Bone marrow aspirate smear
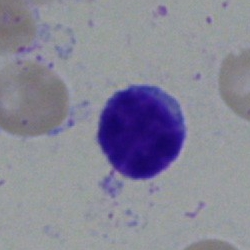Specimen: bone marrow aspirate smear.
Morphological class: lymphocyte.
Lineage: lymphoid.